Bone marrow aspirate smear.
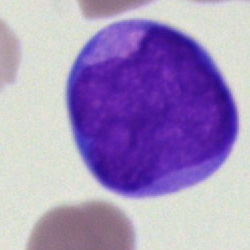

Morphology → blast.